Peripheral blood smear: 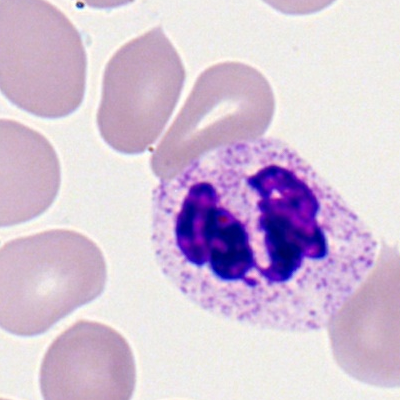 The cell shown is a polymorphonuclear neutrophil.